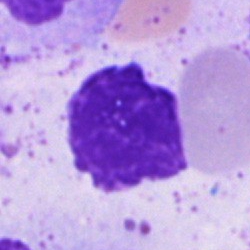 Q: What is shown here?
A: An artifact.